Peripheral blood smear — 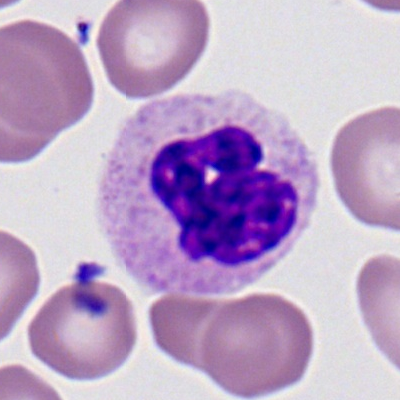 Morphology consistent with a segmented neutrophil.